250×250 px · bone marrow smear · 40× objective, oil immersion:
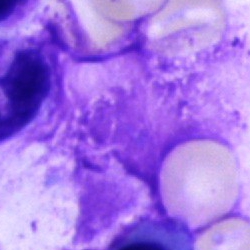Specimen: bone marrow aspirate smear.
Cell type: artifact.